Bone marrow smear.
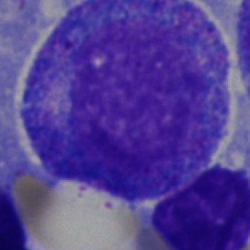
The cell shown is a promyelocyte.